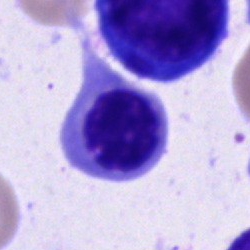

The classification is nucleated red cell.